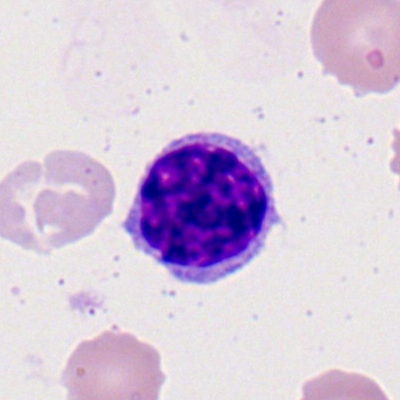

Q: What is shown here?
A: This is a lymphocyte.